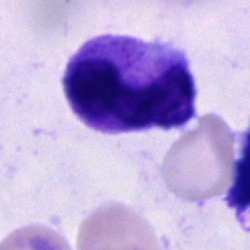
The classification is neutrophil (segmented).